Bone marrow aspirate smear · May-Grünwald-Giemsa/Pappenheim stain — 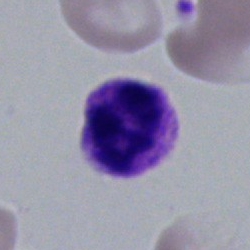 The morphological class is unidentifiable cell.